May-Grünwald-Giemsa stain · bone marrow aspirate smear.
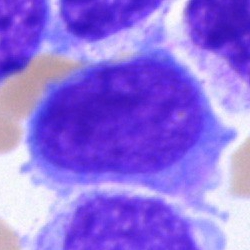

Showing a blast.